Bone marrow aspirate smear. Pappenheim-stained: 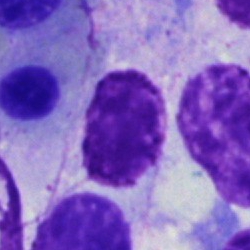
{"cell_type": "artefact"}